Bone marrow smear.
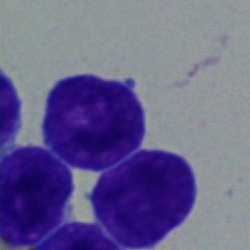

Q: Which cell type is shown here?
A: A blast cell.